Single-cell crop · 250×250 px · bone marrow aspirate smear — 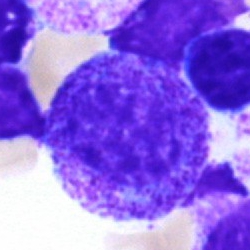

Q: What is shown here?
A: Myelocyte.